May-Grünwald-Giemsa/Pappenheim stain. Single-cell crop. Bone marrow aspirate smear — 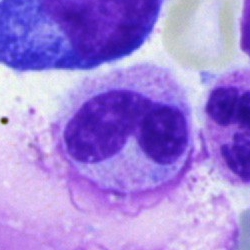 Impression → band-form neutrophil.